Bone marrow aspirate smear
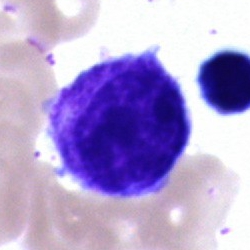Specimen: bone marrow aspirate smear.
Morphological class: myelocyte.
Lineage: myeloid.